100× objective, oil immersion. Peripheral blood film — 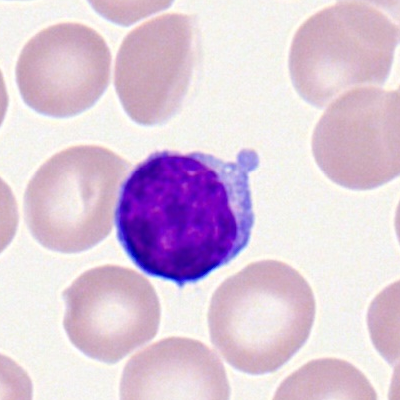A lymphocyte.